Field centered on one cell · bone marrow smear · May-Grünwald-Giemsa/Pappenheim stain.
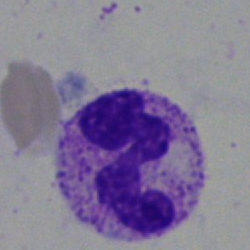 Q: What is the morphological classification of this cell?
A: It is a polymorphonuclear neutrophil.